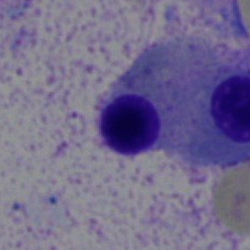

Cell at the center identified as a normoblast.